Image size 250×250. Bone marrow aspirate smear: 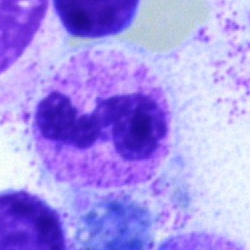 Specimen: bone marrow aspirate smear.
Cell type: segmented neutrophil.